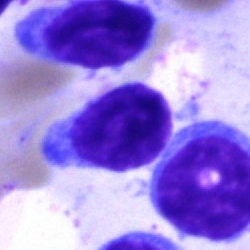 {"cell_type": "lymphocyte", "lineage": "lymphoid"}